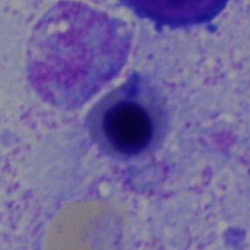Q: What type of cell is this?
A: Normoblast.